Bone marrow smear.
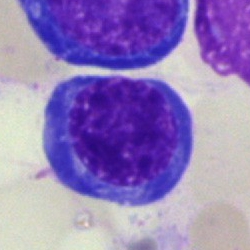Q: Which cell type is shown here?
A: A normoblast.